Bone marrow smear: 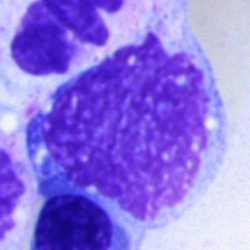Specimen: bone marrow aspirate smear.
Cell type: artefact.